Peripheral blood film
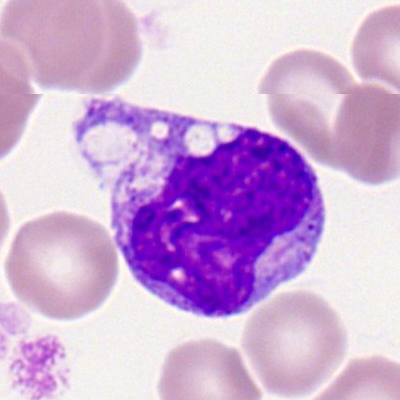

Impression — monocyte.